May-Grünwald-Giemsa stain; bone marrow smear.
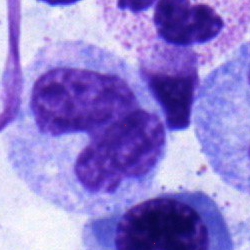Showing a monocyte.